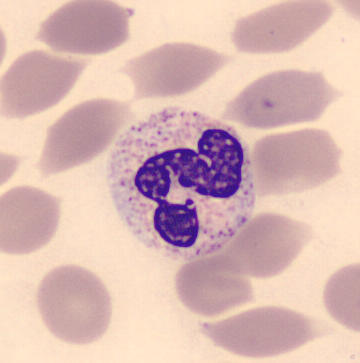 Preparation: Peripheral blood film.

Q: What type of cell is this?
A: This is a segmented neutrophil.